Bone marrow aspirate smear.
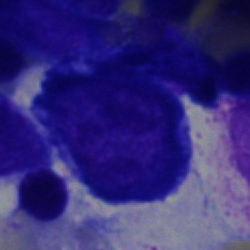 This is a pronormoblast.